Cropped around one cell · Romanowsky-stained · peripheral blood film:
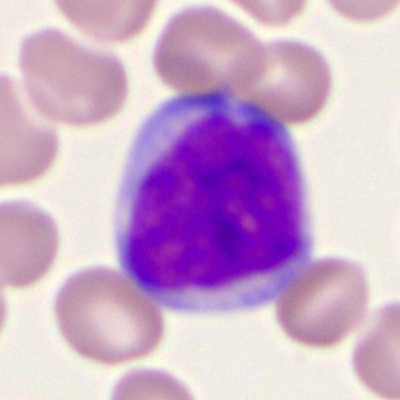Cell type — myeloblast.